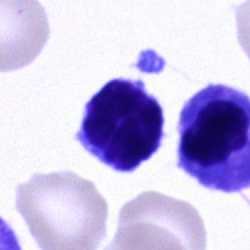 Q: Identify the cell.
A: It is a lymphocyte.